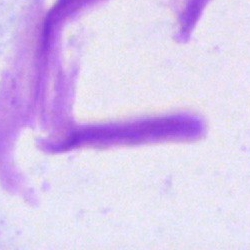 Q: What is shown here?
A: This is an artifact.